May-Grünwald-Giemsa-stained; cell of interest centered in the field; peripheral blood film:
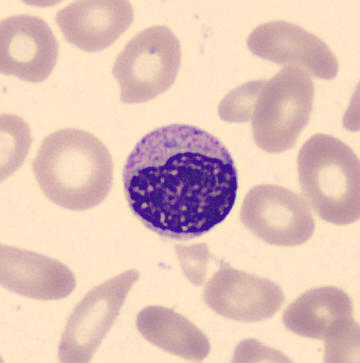

Cell = metamyelocyte.